Bone marrow aspirate smear: 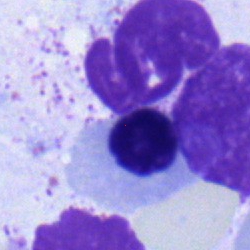

Cell type — nucleated red blood cell.